Cell of interest centered in the field. Bone marrow smear.
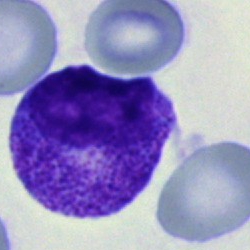
Morphology consistent with a promyelocyte.